Bone marrow aspirate smear: 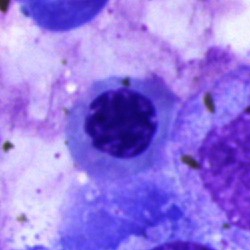
Cell at the center identified as a normoblast.